Bone marrow aspirate smear — 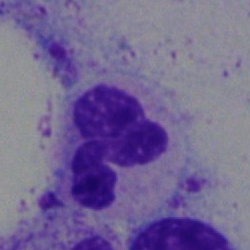 A polymorphonuclear neutrophil.